Bone marrow aspirate smear: 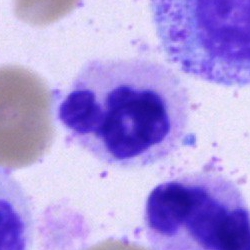
A neutrophil (segmented).